Image size 400×400 · peripheral blood film · Romanowsky-stained:
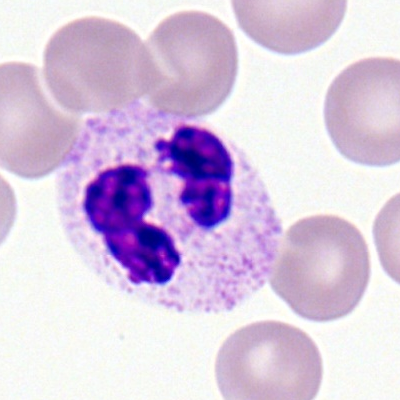
Q: What cell is this?
A: Neutrophil (segmented).